Brightfield, 40× oil-immersion objective · bone marrow smear · May-Grünwald-Giemsa/Pappenheim stain
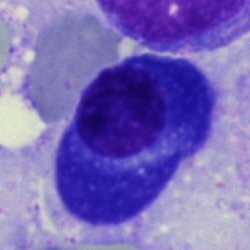

This is a plasma cell.